Bone marrow aspirate smear; May-Grünwald-Giemsa stain; brightfield microscopy, 40× oil immersion — 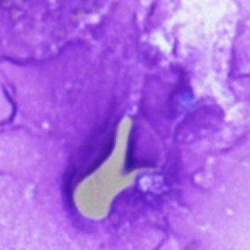
{"cell_type": "artefact"}